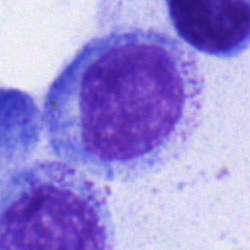

{"cell_type": "myelocyte", "lineage": "myeloid"}